Bone marrow aspirate smear
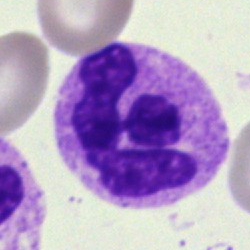Polymorphonuclear neutrophil.